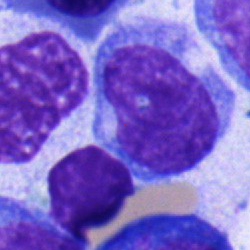

Single-cell crop from a bone marrow smear: blast cell.